Bone marrow aspirate smear.
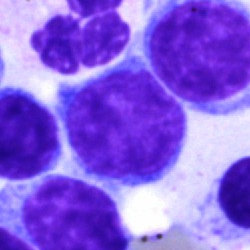
Impression — lymphocyte.